Bone marrow smear.
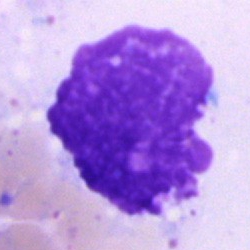

An artifact.